MGG-stained. Bone marrow smear: 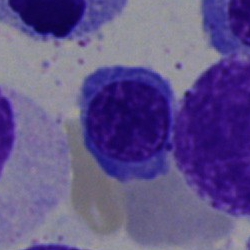
The cell shown is a normoblast.